Bone marrow aspirate smear:
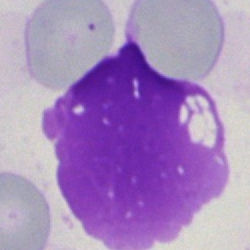Cell at the center identified as an artifact.